Bone marrow smear: 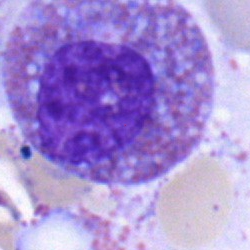Morphology — eosinophil.